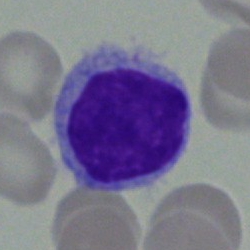

The classification is lymphocyte.